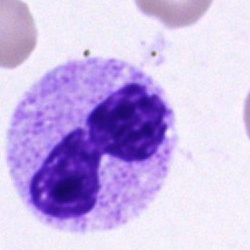 Cell type = polymorphonuclear neutrophil.